Bone marrow smear — 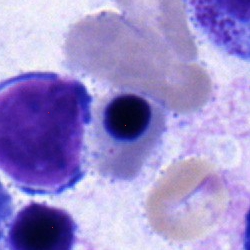 Showing a lymphocyte.